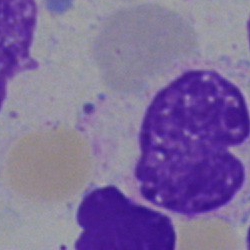

Impression — artifact.